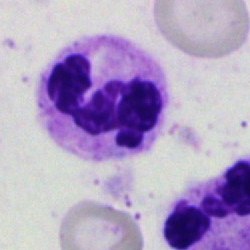 Polymorphonuclear neutrophil.